MGG-stained · bone marrow aspirate smear: 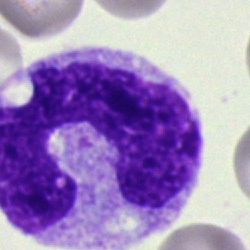 Impression — monocyte.